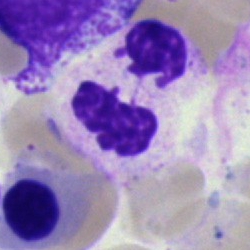{"cell_type": "neutrophil (segmented)", "lineage": "myeloid"}